Bone marrow aspirate smear.
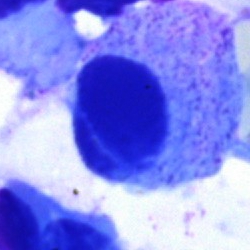Morphology — artifact.